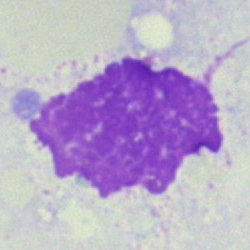This is an artefact.